Single-cell crop; bone marrow aspirate smear:
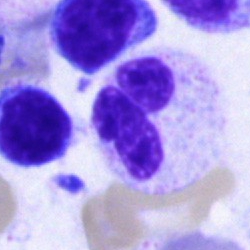 Morphology consistent with a polymorphonuclear neutrophil.